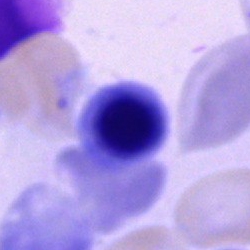Q: What type of cell is this?
A: This is an erythroblast.